Bone marrow smear. 250×250 px. Field centered on one cell.
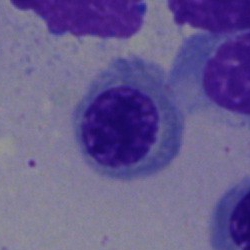

The cell is normoblast.